Peripheral blood film.
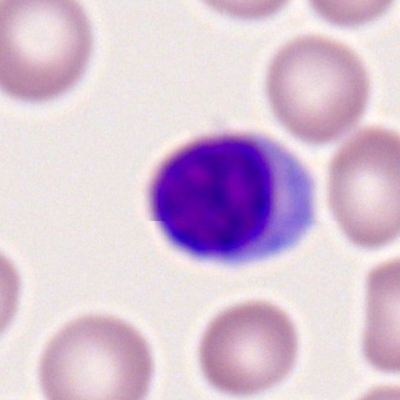Showing a typical lymphocyte.